Bone marrow smear · field centered on one cell — 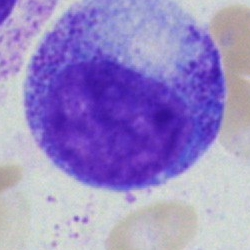Morphology — progranulocyte.